Bone marrow smear · 250×250 — 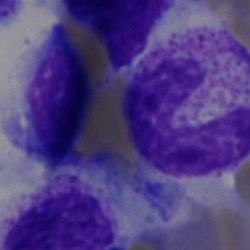
Morphology — band neutrophil.